Bone marrow aspirate smear
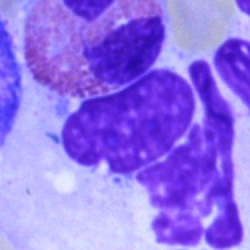

Cell type = artifact.